Bone marrow aspirate smear. 40× objective, oil immersion:
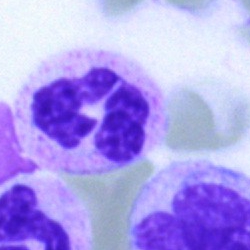Showing a polymorphonuclear neutrophil.